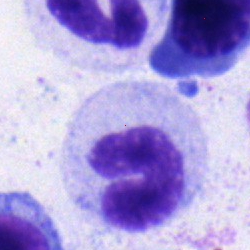Morphological class — polymorphonuclear neutrophil.